Bone marrow aspirate smear:
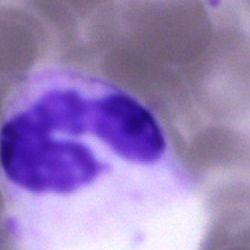
A neutrophil (segmented).